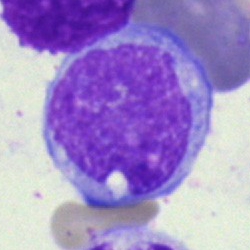

Classification: monocyte.